Bone marrow smear · single-cell crop.
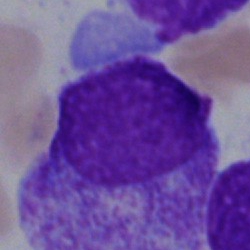Showing a metamyelocyte.